40× oil immersion; bone marrow aspirate smear — 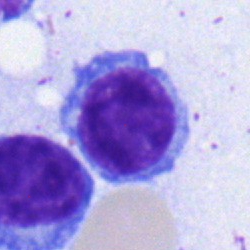

{"cell_type": "lymphocyte", "lineage": "lymphoid"}